Bone marrow aspirate smear
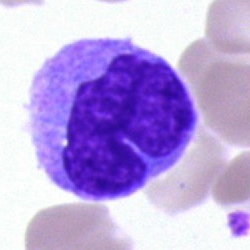Specimen: bone marrow aspirate smear.
Classification: monocyte.